40× oil immersion. Bone marrow smear.
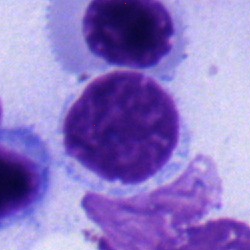Morphological class: nucleated red cell.